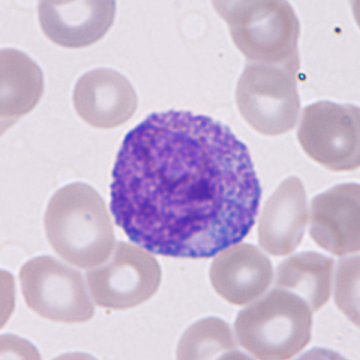
Specimen: peripheral blood smear.
Classification: immature granulocyte.
Lineage: myeloid.